Image size 250×250; bone marrow smear — 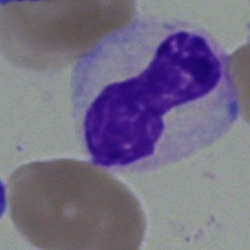
Q: What type of cell is this?
A: A band neutrophil.